Peripheral blood film: 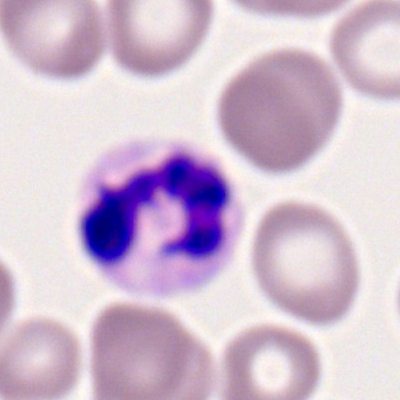

Classification = polymorphonuclear neutrophil.